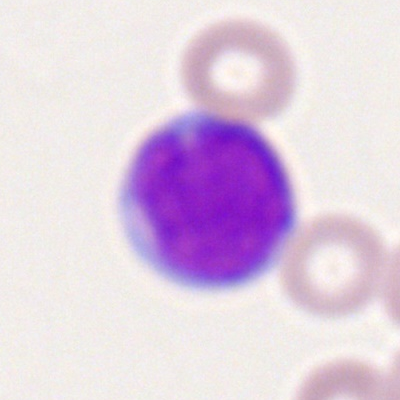 Q: What type of cell is this?
A: This is a myeloblast.